Peripheral blood film — 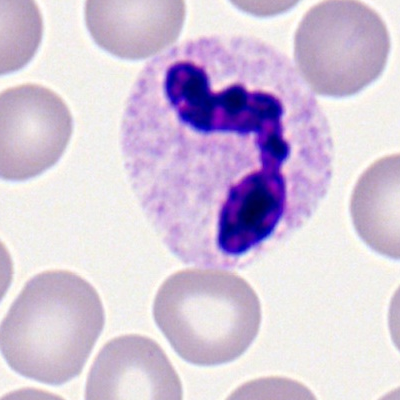

{"cell_type": "segmented neutrophil", "lineage": "myeloid"}